Peripheral blood film — 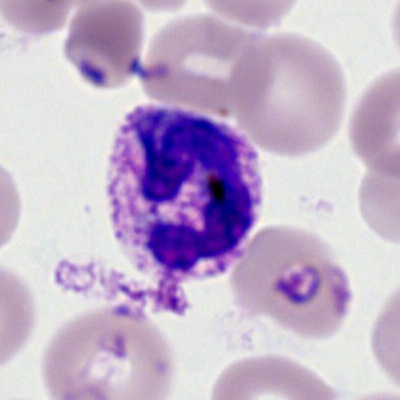
A neutrophil (segmented).